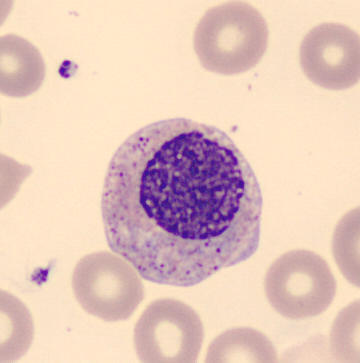

The cell is myelocyte.
Image: CellaVision DM96; peripheral blood smear.